40× objective, oil immersion. Cropped around one cell. Bone marrow aspirate smear.
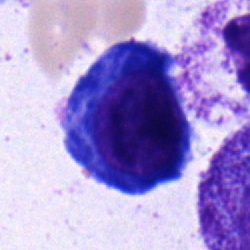
{"cell_type": "proerythroblast", "lineage": "erythroid"}